Bone marrow smear:
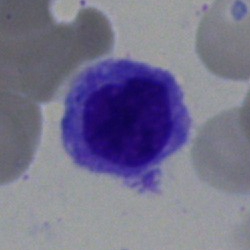Specimen: bone marrow aspirate smear.
Cell: erythroblast.